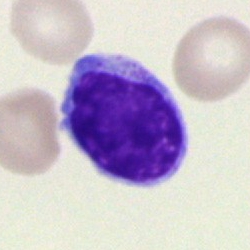Morphology consistent with a lymphocyte.